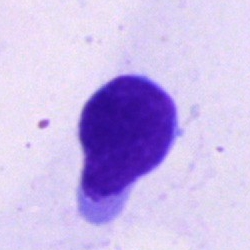

Impression — lymphocyte.